Bone marrow smear:
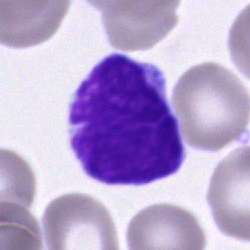
Q: What is shown here?
A: A lymphocyte.